250×250 · bone marrow smear:
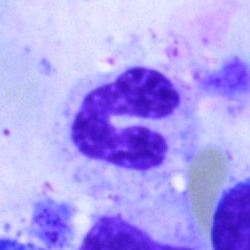 Cell at the center identified as a neutrophil (segmented).